Bone marrow smear
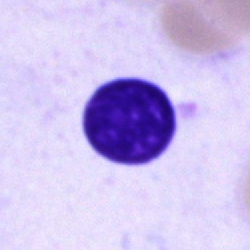
Lymphocyte.